Bone marrow smear
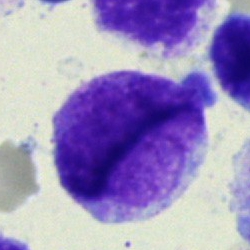

Q: What cell is this?
A: It is a blast.